Bone marrow smear — 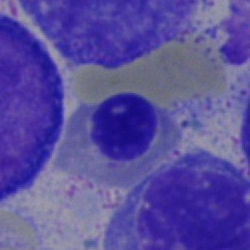Specimen: bone marrow aspirate smear.
Cell type: erythroblast.
Lineage: erythroid.